Bone marrow aspirate smear. 250×250 — 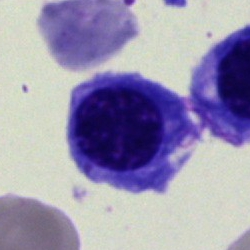

Impression — nucleated red cell.